Bone marrow aspirate smear · 250×250 · 40× objective, oil immersion: 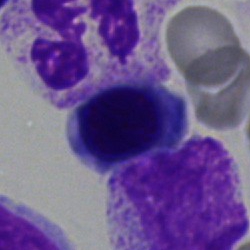

Cell — nucleated red blood cell.